Image size 250×250. Bone marrow aspirate smear.
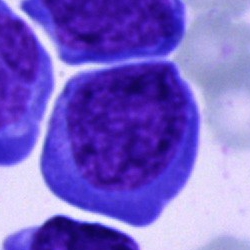
Q: What cell is this?
A: Blast.